Bone marrow smear. Cropped around one cell — 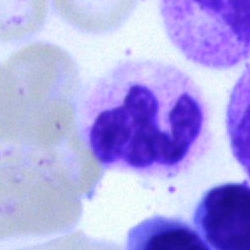

Morphological class = segmented neutrophil.